Bone marrow aspirate smear; field centered on one cell: 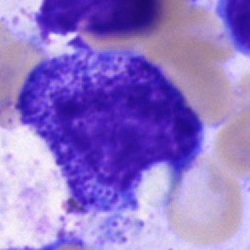
The morphological class is promyelocyte.